250×250; bone marrow smear; 40× oil immersion.
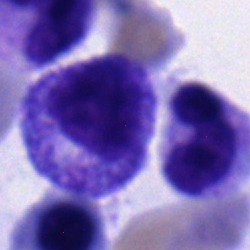 Impression — myelocyte.